May-Grünwald-Giemsa stain; bone marrow smear — 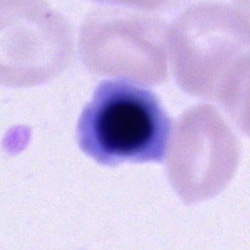Q: Which cell type is shown here?
A: It is a normoblast.